Bone marrow smear
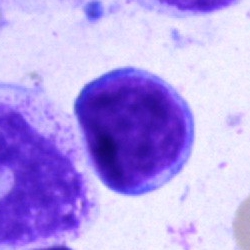 Morphology — lymphocyte.